250 by 250 pixels · bone marrow smear
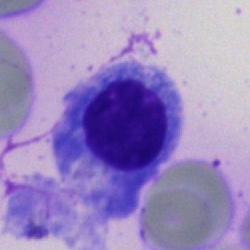A normoblast.